250 by 250 pixels. Bone marrow smear
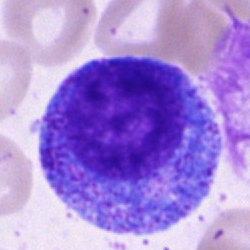
Q: Which cell type is shown here?
A: Promyelocyte.